40× objective, oil immersion; bone marrow aspirate smear
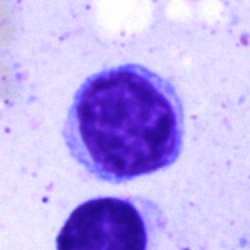A lymphocyte.